Bone marrow smear · 250 by 250 pixels
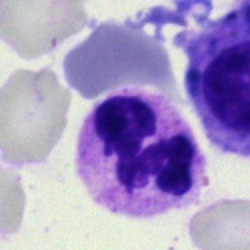 The cell shown is a segmented neutrophil.